Bone marrow smear.
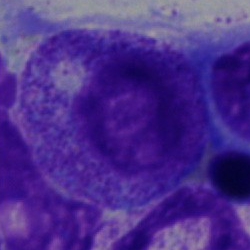 Cell at the center identified as a myelocyte.